Bone marrow smear: 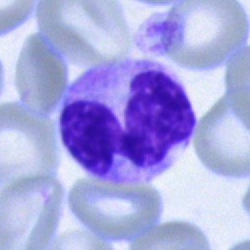
Morphological class = neutrophil (segmented).